Bone marrow smear.
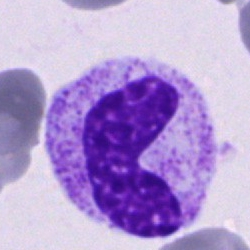
Morphology consistent with a band-form neutrophil.